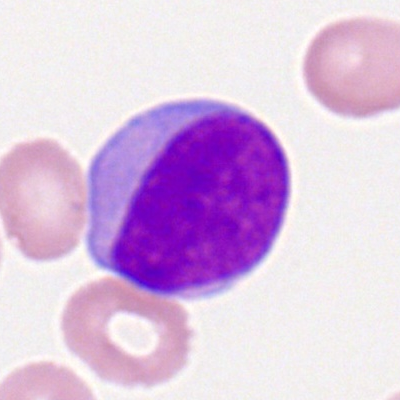Morphological class = myeloblast.